Bone marrow aspirate smear
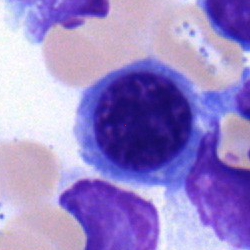 Q: What cell is this?
A: It is an erythroblast.